Peripheral blood smear
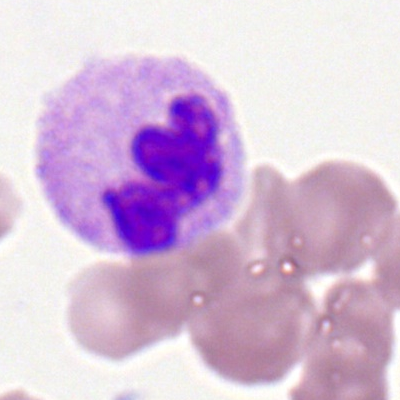Impression — polymorphonuclear neutrophil.